Imaged on a CellaVision DM96 analyser. Peripheral blood film:
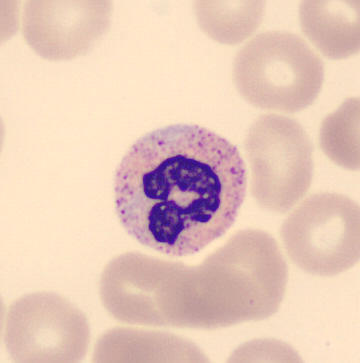Specimen: peripheral blood film.
Cell: band neutrophil.
Lineage: myeloid.